Bone marrow aspirate smear — 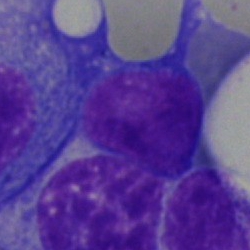Showing a lymphocyte.